Bone marrow aspirate smear; single-cell crop
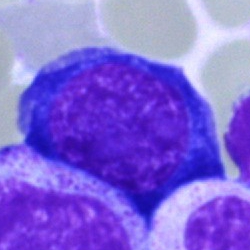

Morphological class: nucleated red cell.